Bone marrow smear; May-Grünwald-Giemsa/Pappenheim stain: 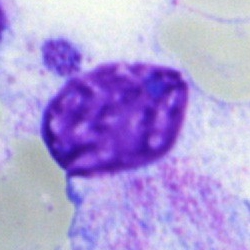 Cell at the center identified as an artefact.